Bone marrow smear:
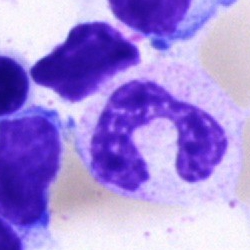

Morphology — neutrophil (segmented).